Image size 250×250 · bone marrow aspirate smear:
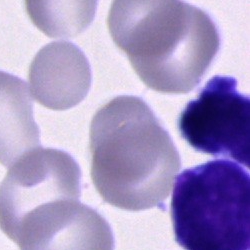 Specimen: bone marrow smear.
Morphological class: unidentifiable cell.